May-Grünwald-Giemsa stain; bone marrow aspirate smear — 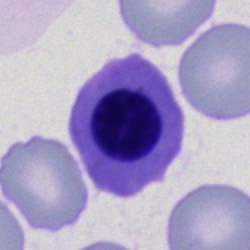
This is a nucleated red cell.